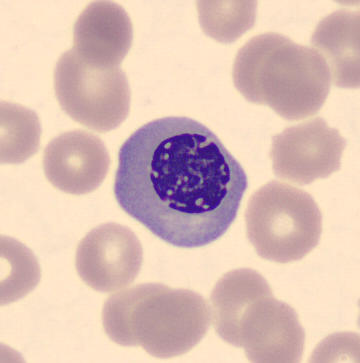

Preparation: 360 by 363 pixels; peripheral blood film. Erythroblast.